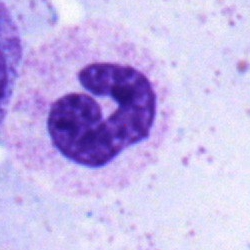

The cell type is neutrophil (segmented).